Bone marrow aspirate smear; 250 by 250 pixels: 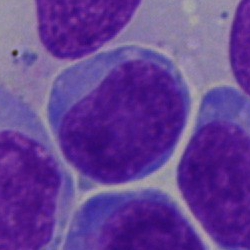

This is a blast cell.